Bone marrow smear. MGG-stained. Single-cell crop: 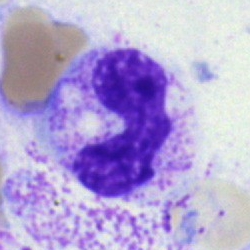 A band-form neutrophil.